Bone marrow aspirate smear.
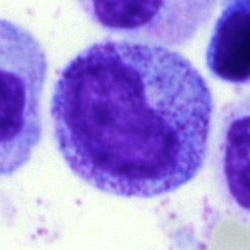
Specimen: bone marrow aspirate smear.
Classification: metamyelocyte.
Lineage: myeloid.